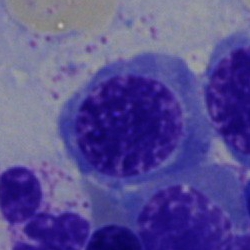
Morphological class = nucleated red blood cell.